Bone marrow aspirate smear: 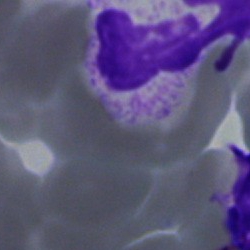 Impression → neutrophil (segmented).